Bone marrow smear: 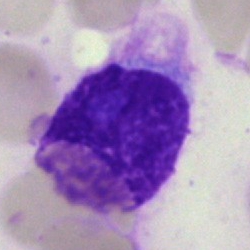 Q: What is shown here?
A: Artifact.